Bone marrow aspirate smear.
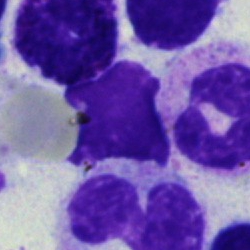Morphology → artefact.